MGG-stained; bone marrow smear: 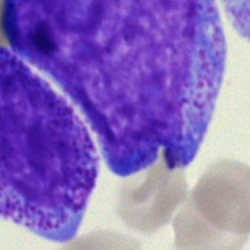
The cell shown is a progranulocyte.